40× objective, oil immersion · bone marrow aspirate smear — 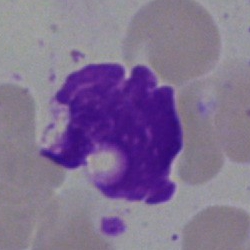
Cell at the center identified as an artefact.